Single-cell crop; bone marrow smear
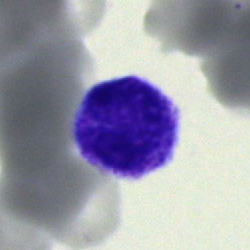

Morphology consistent with a stab cell.